Cropped around one cell · bone marrow aspirate smear
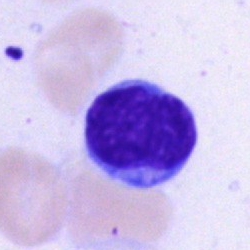
Cell type: lymphocyte.